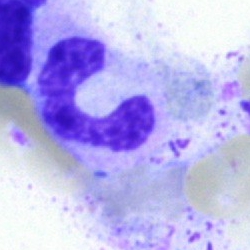
Showing a neutrophil (segmented).